Bone marrow aspirate smear:
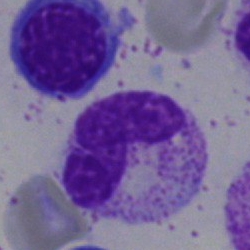Q: What is shown here?
A: A neutrophil (band).